400×400 px · peripheral blood smear · Romanowsky-stained: 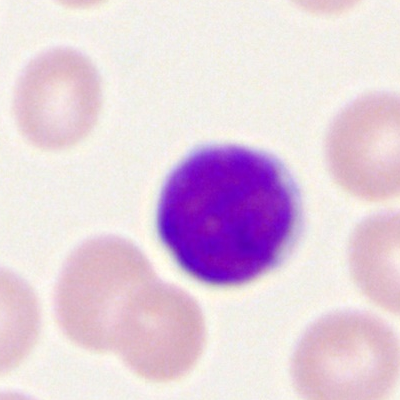

Morphology consistent with a lymphocyte.